250 by 250 pixels; bone marrow aspirate smear: 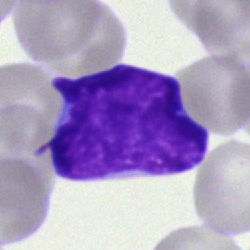Q: What is shown here?
A: Blast.